Bone marrow aspirate smear. Cropped around one cell: 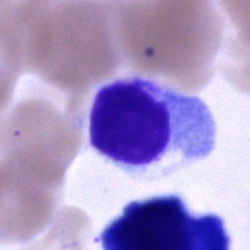 Q: Which cell type is shown here?
A: An unidentifiable cell.